Bone marrow smear · 40× oil immersion:
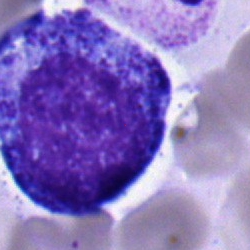Cell type = promyelocyte.